Bone marrow aspirate smear:
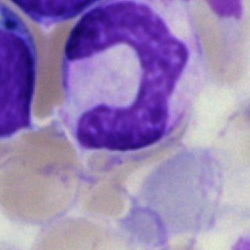 Neutrophil (band).